Image size 250×250 · bone marrow aspirate smear: 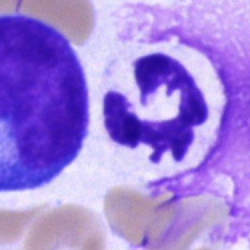
Cell at the center identified as a segmented neutrophil.